Bone marrow smear. Cropped around one cell:
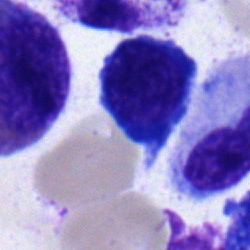

{"cell_type": "normoblast"}